Bone marrow aspirate smear — 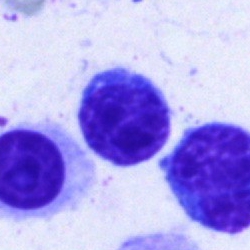

Cell type: lymphocyte.